Bone marrow aspirate smear. Single-cell crop. May-Grünwald-Giemsa/Pappenheim stain.
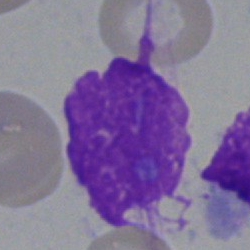
Impression — artefact.